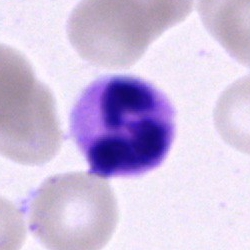 Showing a polymorphonuclear neutrophil.